Bone marrow aspirate smear.
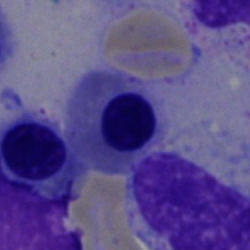 A nucleated red cell.